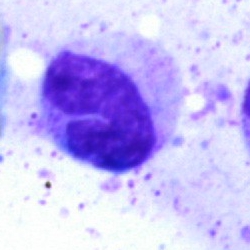
Morphological class — neutrophil (band).